Bone marrow smear:
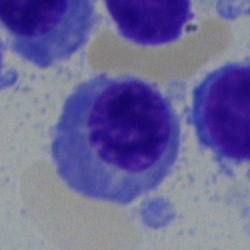

Morphological class: nucleated red cell.